Bone marrow smear; MGG-stained: 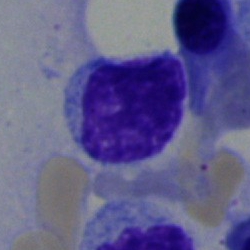
Q: What is shown here?
A: A lymphocyte.